Cropped around one cell. Bone marrow aspirate smear
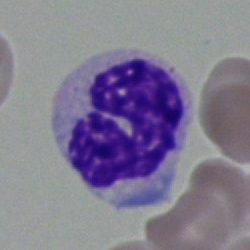The classification is polymorphonuclear neutrophil.